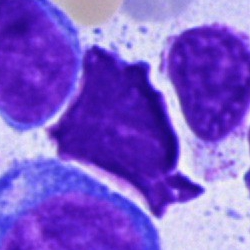
Q: What is shown here?
A: It is an artifact.